Bone marrow smear.
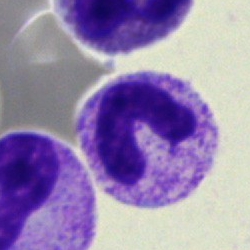{"cell_type": "stab cell", "lineage": "myeloid"}